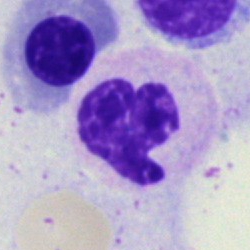

Single-cell crop from a bone marrow smear: segmented neutrophil.